Cell of interest centered in the field. Bone marrow smear: 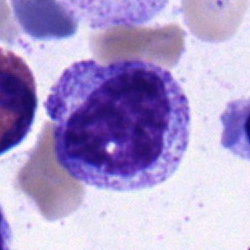Q: What is shown here?
A: A myelocyte.